Peripheral blood film · 100× oil immersion, 14.14 px/µm: 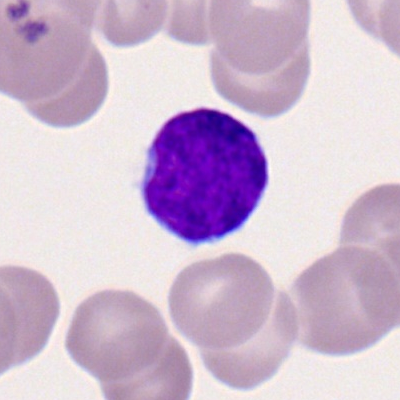Lymphocyte.